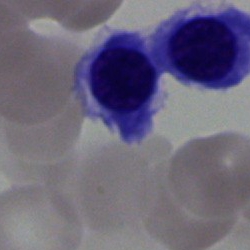An erythroblast.